Bone marrow aspirate smear
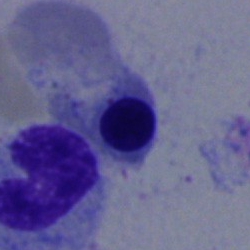 Classification = normoblast.